40× objective, oil immersion; bone marrow aspirate smear:
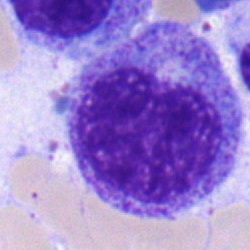

Cell at the center identified as a myelocyte.